Bone marrow smear. 40× oil immersion:
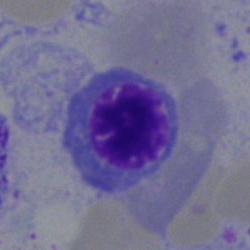Specimen: bone marrow aspirate smear.
Cell type: erythroblast.
Lineage: erythroid.